Bone marrow aspirate smear: 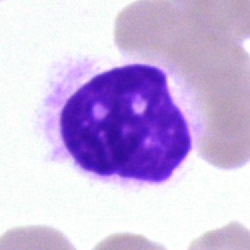Cell at the center identified as an artifact.